Bone marrow aspirate smear
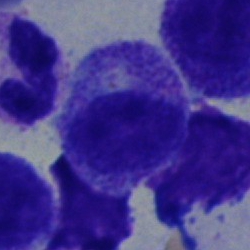Q: What is shown here?
A: Myelocyte.